Bone marrow smear.
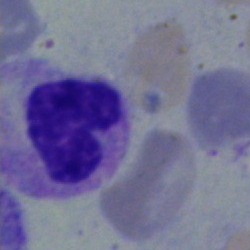
Cell at the center identified as a band neutrophil.